Bone marrow aspirate smear
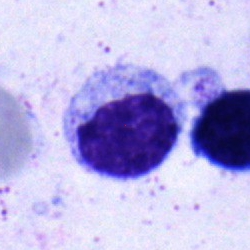Morphology consistent with a myelocyte.